Peripheral blood smear; brightfield, 100× oil-immersion objective; field centered on one cell — 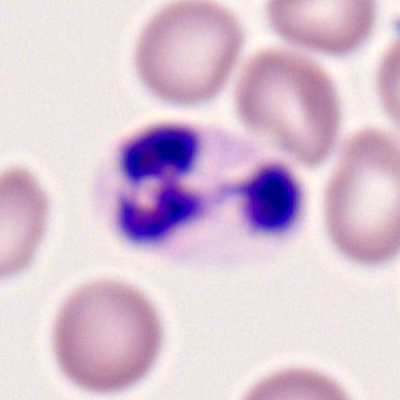Morphology → polymorphonuclear neutrophil.